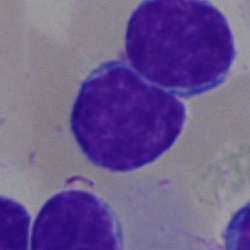
{"cell_type": "lymphocyte"}